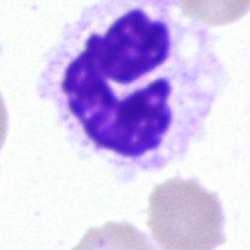
Cell at the center identified as a neutrophil (segmented).